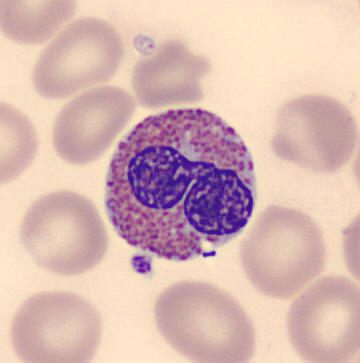The cell is eosinophil.